Pappenheim-stained. Bone marrow aspirate smear.
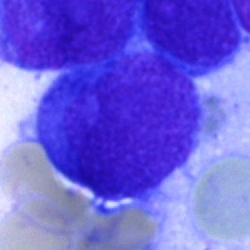

Morphological class = blast cell.